Peripheral blood film: 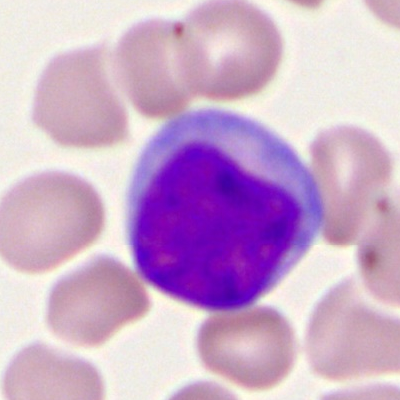
Impression → myeloblast.